Bone marrow aspirate smear
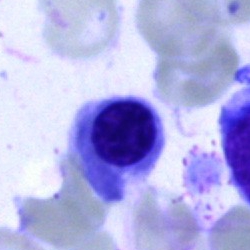This is a nucleated red cell.